Peripheral blood film — 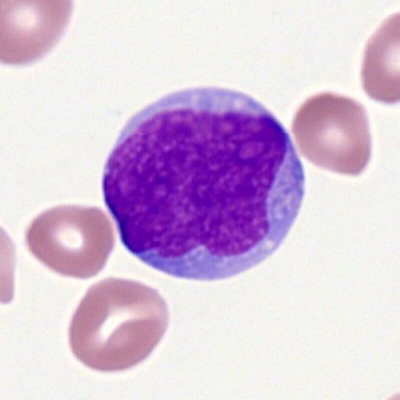 Cell at the center identified as a myeloblast.